May-Grünwald-Giemsa/Pappenheim stain; 250×250 px; bone marrow smear:
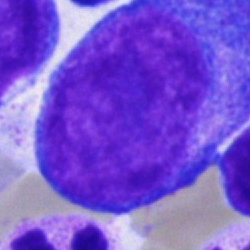

The cell type is proerythroblast.